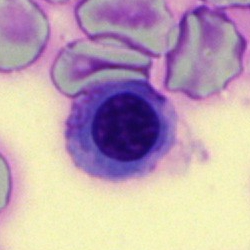

Cell at the center identified as an erythroblast.